Peripheral blood film — 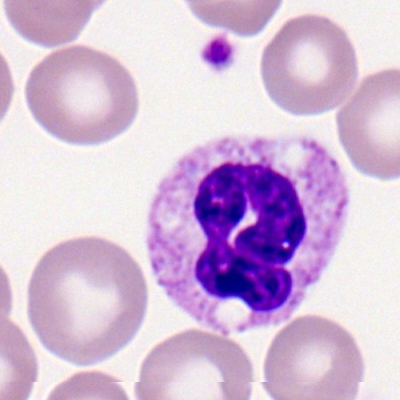Specimen: peripheral blood film.
Cell type: segmented neutrophil.